Pappenheim-stained. Bone marrow aspirate smear: 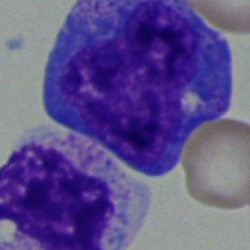 {"cell_type": "progranulocyte", "lineage": "myeloid"}